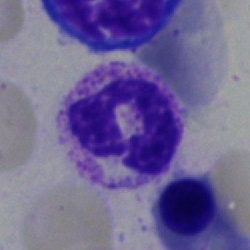 Impression — segmented neutrophil.